Bone marrow aspirate smear
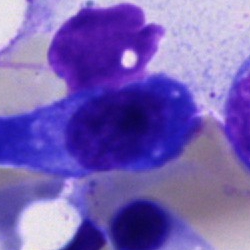The classification is plasmacyte.